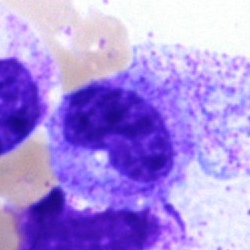

Cell type — metamyelocyte.